Bone marrow smear · single-cell crop — 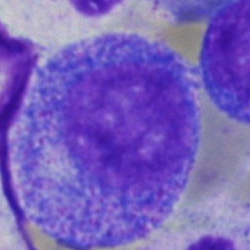
Morphology consistent with a progranulocyte.